Bone marrow smear · May-Grünwald-Giemsa stain · 250 by 250 pixels: 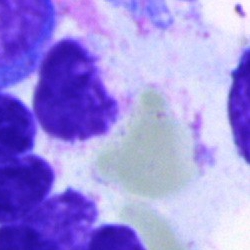 Impression — artefact.